40× objective, oil immersion · 250×250 px · bone marrow smear: 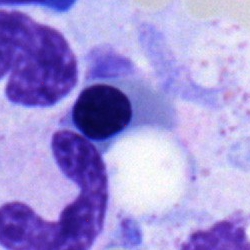Q: What is shown here?
A: This is a normoblast.